Bone marrow aspirate smear; 40× oil immersion — 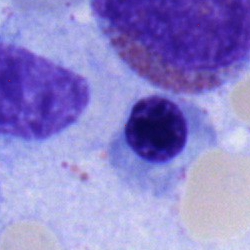Morphology consistent with a nucleated red blood cell.